Bone marrow smear. May-Grünwald-Giemsa/Pappenheim stain — 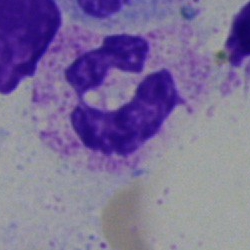

Morphology — neutrophil (segmented).